Bone marrow smear — 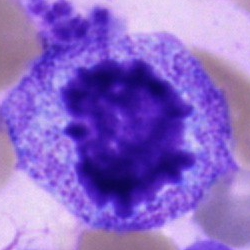
Cell type — promyelocyte.